Bone marrow aspirate smear
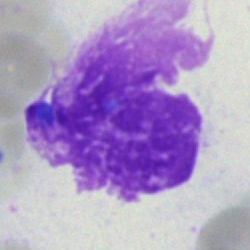
Morphology consistent with an artefact.